Bone marrow aspirate smear · brightfield microscopy, 40× oil immersion · single-cell crop: 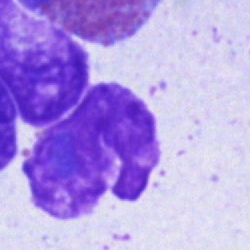Cell type — artefact.